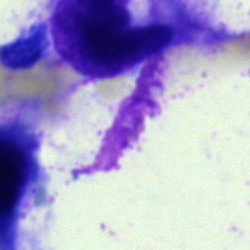Showing an artefact.